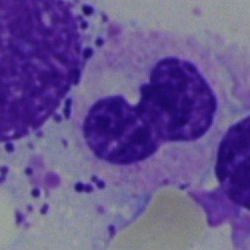 Classification — band-form neutrophil.